MGG-stained · bone marrow aspirate smear
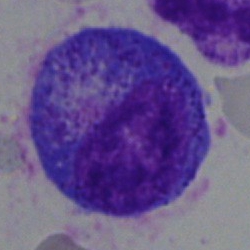

Q: What type of cell is this?
A: This is a promyelocyte.